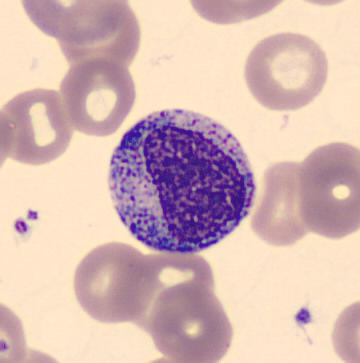
Preparation: Peripheral blood smear. Identified as a myelocyte.